250×250; bone marrow aspirate smear: 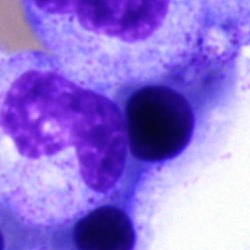Morphology — normoblast.